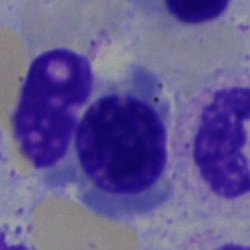The classification is normoblast.